Bone marrow smear — 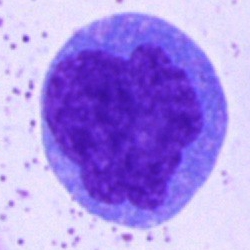

The cell type is monocyte.